Bone marrow aspirate smear. Single-cell crop — 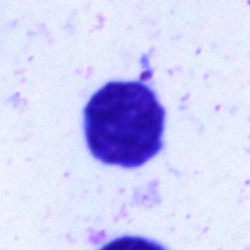The cell is artefact.